Bone marrow smear · brightfield microscopy, 40× oil immersion · May-Grünwald-Giemsa stain:
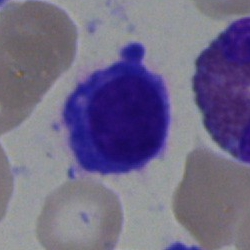 Q: What type of cell is this?
A: A plasmacyte.